40× objective, oil immersion. Bone marrow aspirate smear:
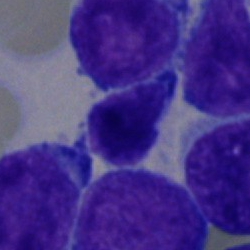
A lymphocyte.